Bone marrow aspirate smear.
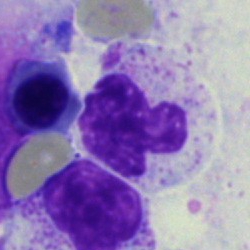

This is a segmented neutrophil.